Brightfield microscopy, 40× oil immersion · bone marrow aspirate smear · single-cell crop: 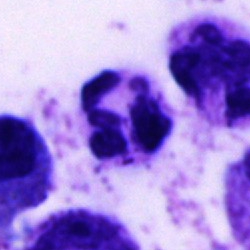Cell at the center identified as a polymorphonuclear neutrophil.